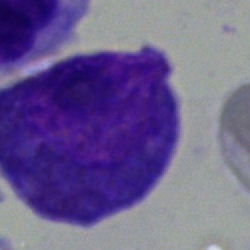Classification = eosinophil.